May-Grünwald-Giemsa/Pappenheim stain. Bone marrow aspirate smear.
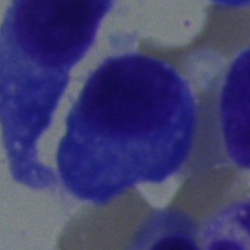
{"cell_type": "plasma cell", "lineage": "lymphoid"}